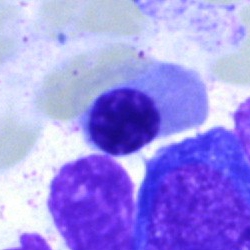Q: Which cell type is shown here?
A: A nucleated red blood cell.